Pappenheim-stained · bone marrow aspirate smear: 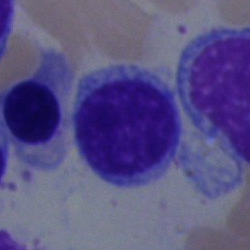

Cell type = lymphocyte.